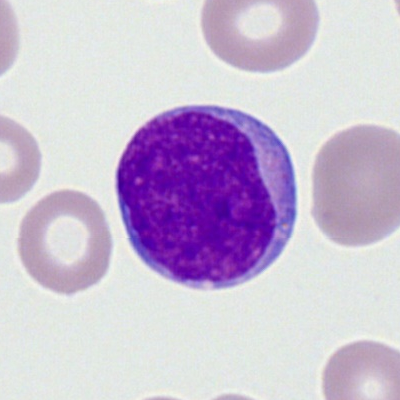
Cell at the center identified as a myeloid blast.